40× oil immersion · bone marrow aspirate smear.
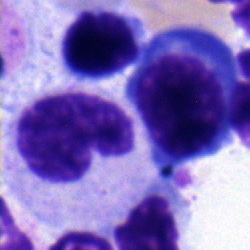 Morphology consistent with a band-form neutrophil.